Bone marrow smear
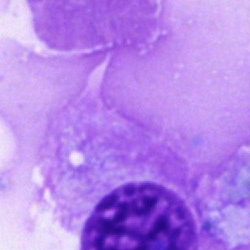
Showing an artifact.